Bone marrow smear
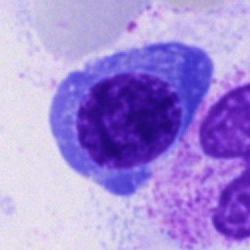A plasma cell.